Bone marrow smear — 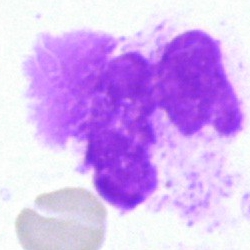 Artefact.